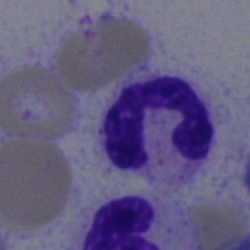
{"cell_type": "segmented neutrophil", "lineage": "myeloid"}